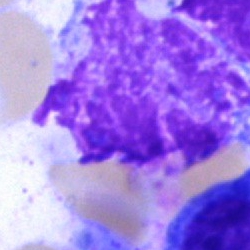 Q: What is shown here?
A: This is an artifact.